Bone marrow smear.
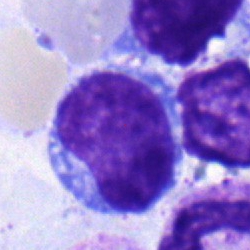Cell at the center identified as a lymphocyte.